Bone marrow smear — 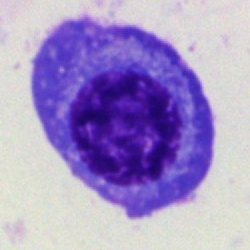
Morphology consistent with a plasma cell.